Bone marrow smear.
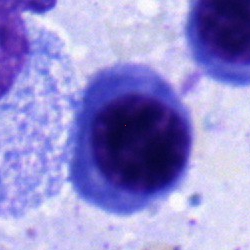

Cell at the center identified as an erythroblast.